May-Grünwald-Giemsa stain · bone marrow smear · single-cell crop:
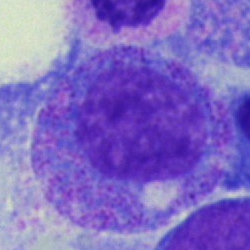
Specimen: bone marrow aspirate smear.
Cell: promyelocyte.
Lineage: myeloid.